Bone marrow aspirate smear — 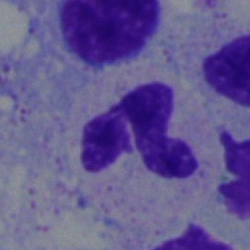Cell at the center identified as a segmented neutrophil.